Bone marrow smear. Brightfield, 40× oil-immersion objective.
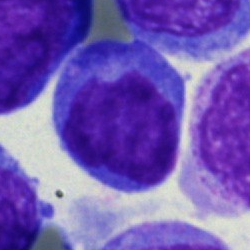 {"cell_type": "blast"}